Peripheral blood film. Romanowsky-stained. 400×400 px: 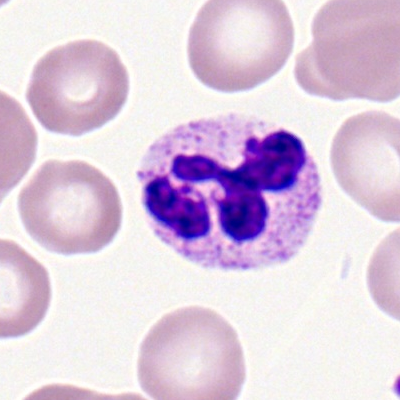 Cell type — neutrophil (segmented).